Bone marrow smear; field centered on one cell; 40× objective, oil immersion.
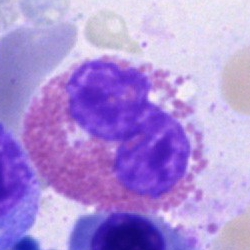 Showing an eosinophil.